400 by 400 pixels. Romanowsky-type stain. Peripheral blood film
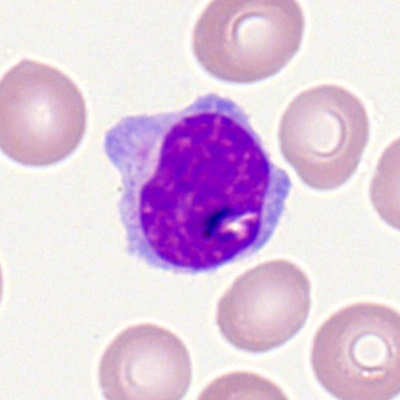

Showing a typical lymphocyte.